Peripheral blood film; cell of interest centered in the field:
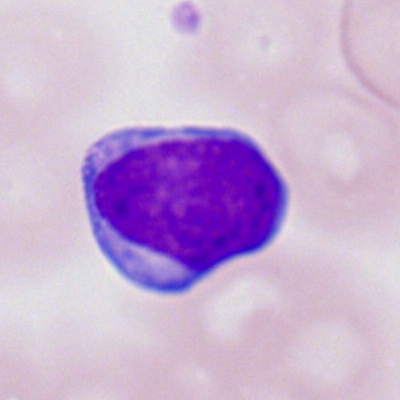
Impression — myeloblast.